Bone marrow smear. 40× objective, oil immersion. Pappenheim-stained
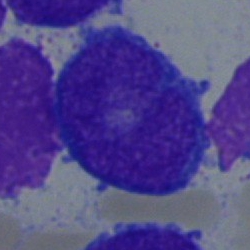Q: What is shown here?
A: It is a blast.